Bone marrow smear; 250×250 px.
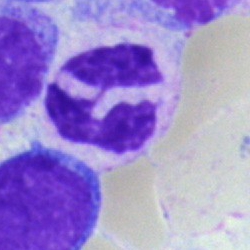
{"cell_type": "polymorphonuclear neutrophil"}